Bone marrow aspirate smear; cell of interest centered in the field.
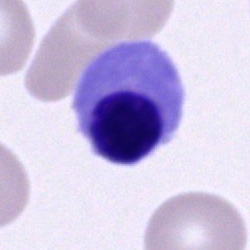
Morphology consistent with a nucleated red cell.